Bone marrow smear · single-cell crop · brightfield microscopy, 40× oil immersion — 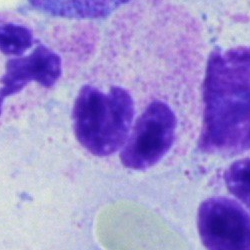
Morphology consistent with a polymorphonuclear neutrophil.